Bone marrow aspirate smear — 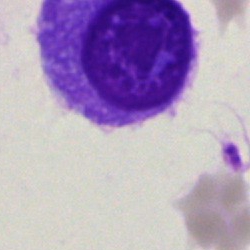 Q: What is shown here?
A: It is an artefact.